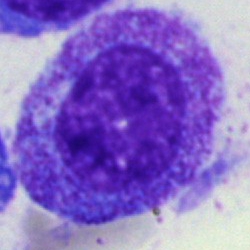
Q: Identify the cell.
A: It is a plasmacyte.